Bone marrow aspirate smear. 250×250 px — 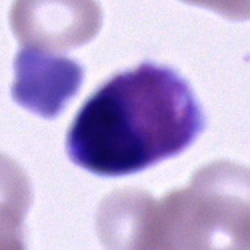 The cell shown is an eosinophilic granulocyte.